Bone marrow smear
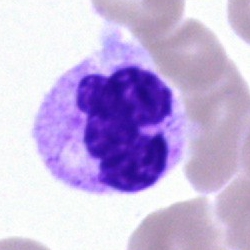 Morphology consistent with a polymorphonuclear neutrophil.